Bone marrow smear. Cell of interest centered in the field.
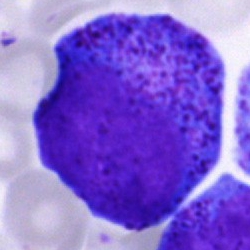
Morphology consistent with a promyelocyte.